Pappenheim-stained · bone marrow smear · brightfield, 40× oil-immersion objective: 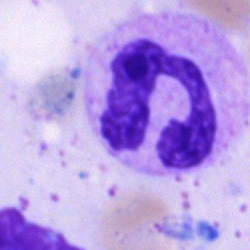 Classification: segmented neutrophil.